Bone marrow aspirate smear. 250×250 px.
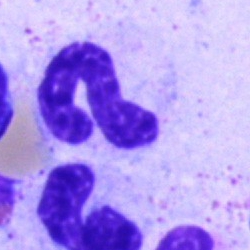
Impression → polymorphonuclear neutrophil.